Bone marrow aspirate smear.
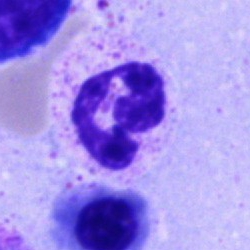 Polymorphonuclear neutrophil.